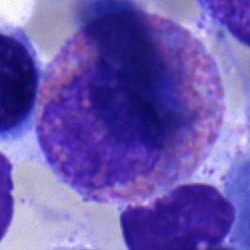 Morphology → eosinophil.